Bone marrow smear · cell of interest centered in the field:
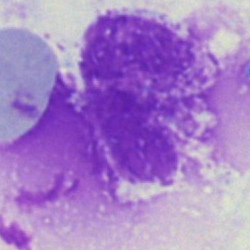
Morphological class: artifact.